Bone marrow smear — 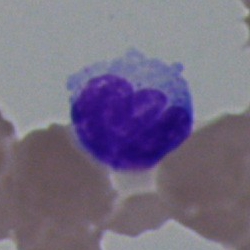
Classification = lymphocyte.